Bone marrow aspirate smear · May-Grünwald-Giemsa stain — 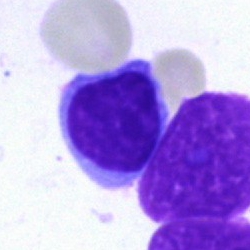 Q: Identify the cell.
A: This is a lymphocyte.